Bone marrow smear: 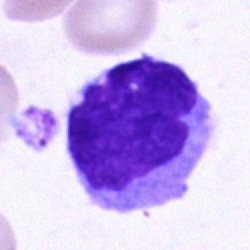

Specimen: bone marrow aspirate smear.
Morphological class: monocyte.
Lineage: myeloid.